40× objective, oil immersion · bone marrow smear · 250 by 250 pixels: 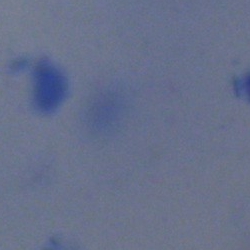 Morphology consistent with an artifact.